40× oil immersion. Bone marrow aspirate smear
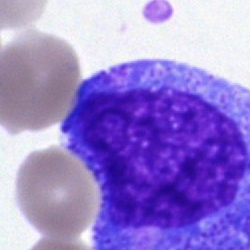

A progranulocyte.